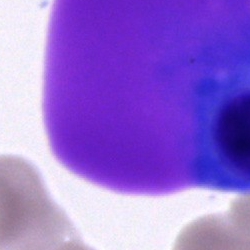
Cell = plasma cell.